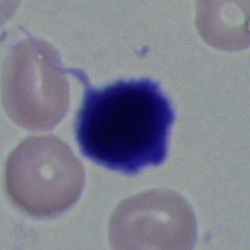A normoblast.